Bone marrow smear; Pappenheim-stained — 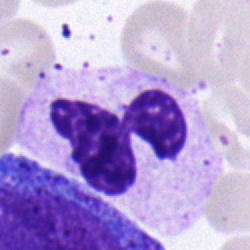
Classification = neutrophil (segmented).